Bone marrow aspirate smear; brightfield, 40× oil-immersion objective; Pappenheim-stained
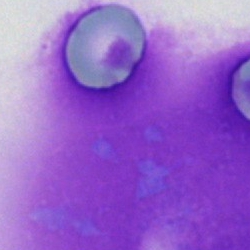Morphology → artefact.